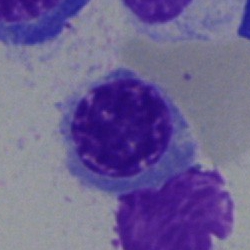

Erythroblast.